Cropped around one cell · bone marrow smear · May-Grünwald-Giemsa stain: 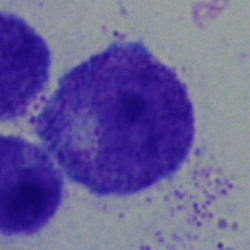Cell type = myelocyte.